250×250 px. Bone marrow smear. 40× objective, oil immersion — 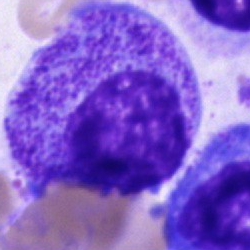
Cell — promyelocyte.